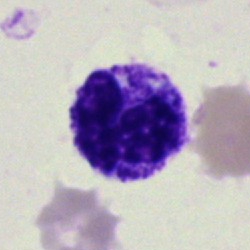

Specimen: bone marrow smear.
Classification: polymorphonuclear neutrophil.
Lineage: myeloid.